Field centered on one cell. Brightfield microscopy, 40× oil immersion. Bone marrow smear
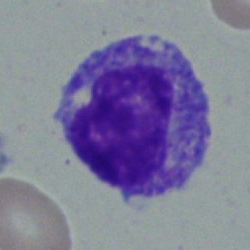
Specimen: bone marrow smear.
Morphological class: myelocyte.
Lineage: myeloid.